Peripheral blood film:
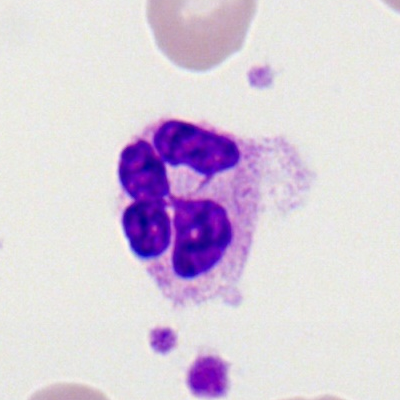 Morphological class — neutrophil (segmented).